Peripheral blood smear
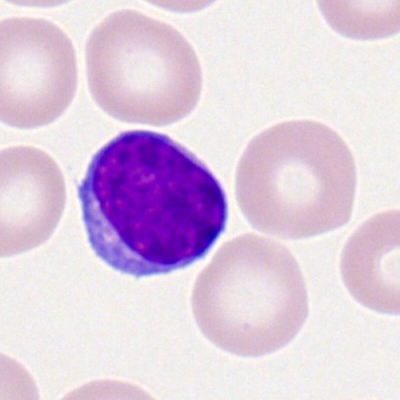

Cell at the center identified as a typical lymphocyte.